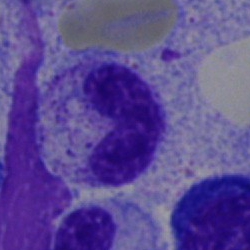
Bone marrow smear showing a band-form neutrophil.